Cropped around one cell. Bone marrow aspirate smear:
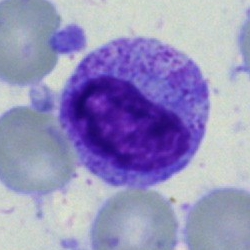 Specimen: bone marrow smear.
Morphological class: stab cell.
Lineage: myeloid.